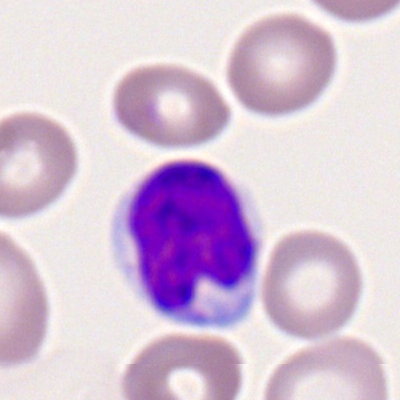 Impression → typical lymphocyte.